Bone marrow smear: 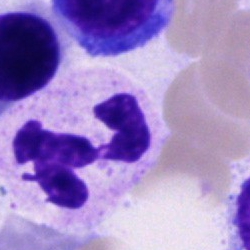

The cell type is segmented neutrophil.